Bone marrow aspirate smear.
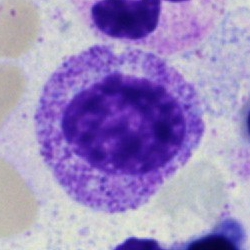
Cell type — myelocyte.